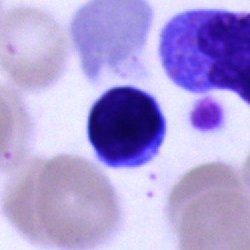
Morphology — lymphocyte.